Bone marrow aspirate smear.
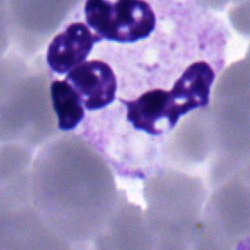
Classification — segmented neutrophil.